May-Grünwald-Giemsa/Pappenheim stain. Bone marrow smear. 250×250
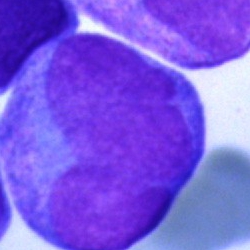
Morphology consistent with a blast cell.